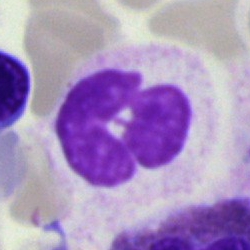 The morphological class is polymorphonuclear neutrophil.